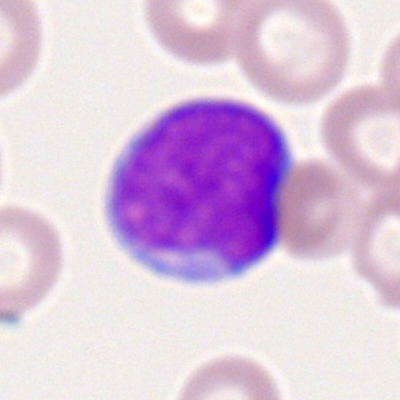 This is a myeloblast.